Single-cell crop. Peripheral blood film:
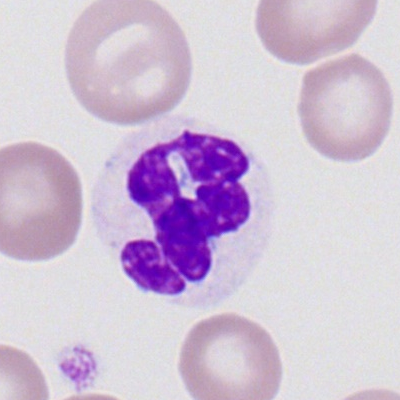Cell type — polymorphonuclear neutrophil.